Bone marrow aspirate smear; cell of interest centered in the field: 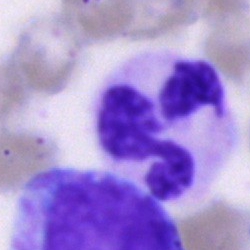The cell shown is a segmented neutrophil.